Pappenheim-stained; bone marrow smear; 40× oil immersion — 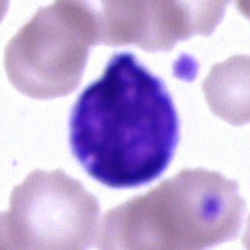
{"cell_type": "unidentifiable cell"}